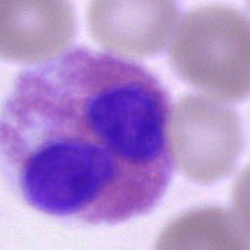
Single-cell crop from a bone marrow smear: eosinophil.